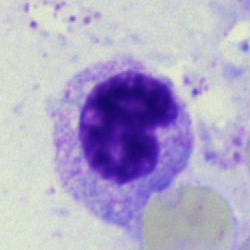 This is a stab cell.